Bone marrow aspirate smear.
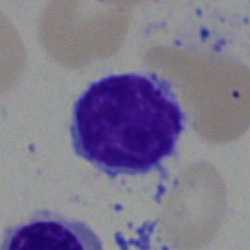
Q: What cell is this?
A: Lymphocyte.